250 by 250 pixels; bone marrow aspirate smear; Pappenheim-stained — 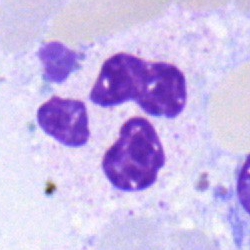

Cell at the center identified as a neutrophil (segmented).